Bone marrow smear
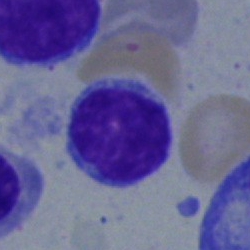Morphology consistent with a lymphocyte.